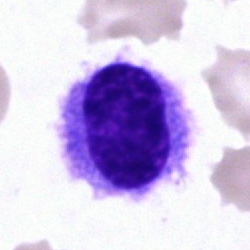
Cell: hairy cell.